Field centered on one cell; peripheral blood film.
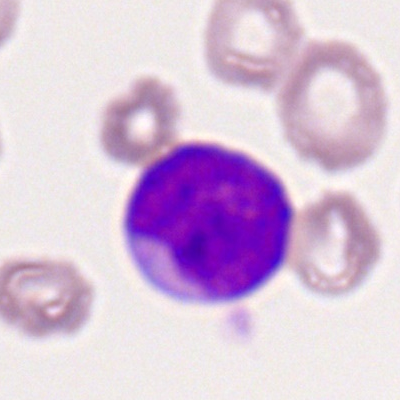
Impression → typical lymphocyte.